Bone marrow smear.
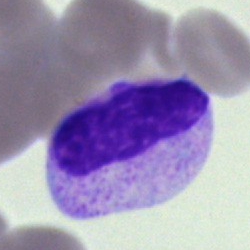 This is an unidentifiable cell.